Bone marrow smear
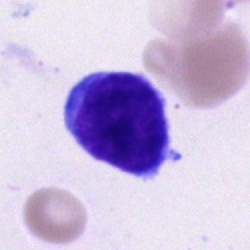 The cell shown is a lymphocyte.